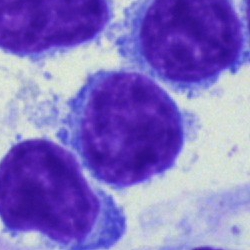

Q: What type of cell is this?
A: This is a lymphocyte.